Bone marrow smear.
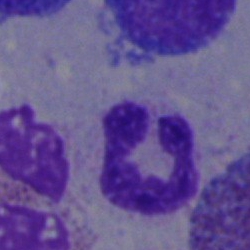

This is a neutrophil (segmented).